Romanowsky-type stain · peripheral blood film: 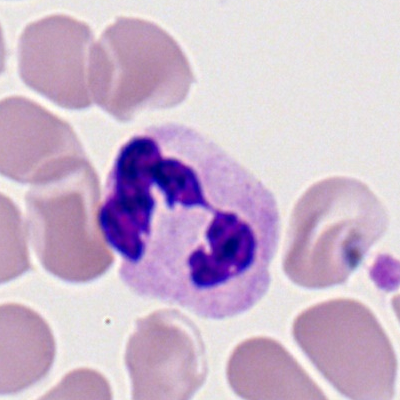
A polymorphonuclear neutrophil.